Bone marrow smear:
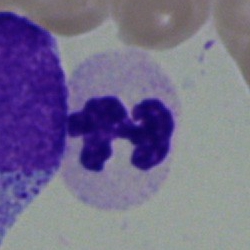
Impression → polymorphonuclear neutrophil.